Bone marrow aspirate smear — 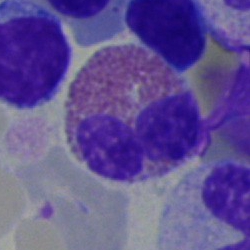
Eosinophil.